Field centered on one cell; bone marrow smear.
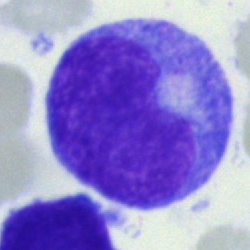

The morphological class is blast.